MGG-stained; bone marrow aspirate smear; cell of interest centered in the field — 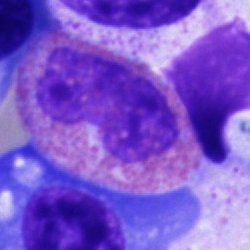

Morphology → eosinophilic granulocyte.